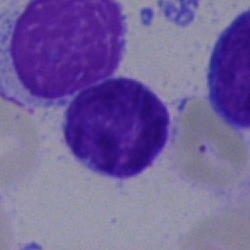This is a lymphocyte.